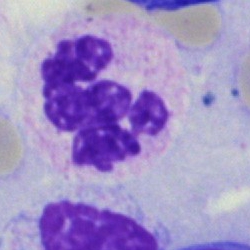

The cell shown is a neutrophil (segmented).